Bone marrow smear. Image size 250×250:
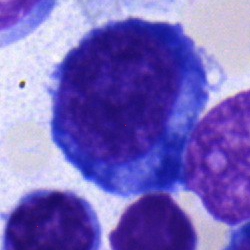

Morphology → pronormoblast.